Bone marrow smear · cell of interest centered in the field.
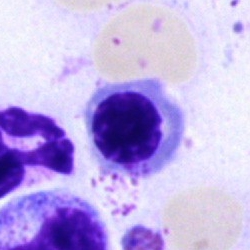

The cell type is erythroblast.